Peripheral blood smear:
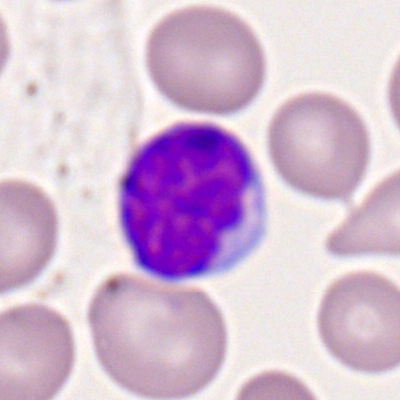

Morphological class — lymphocyte.